May-Grünwald-Giemsa/Pappenheim stain. Bone marrow smear. 250 by 250 pixels.
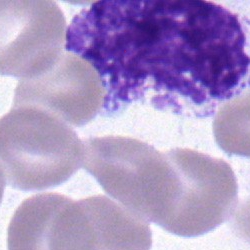This is a band neutrophil.